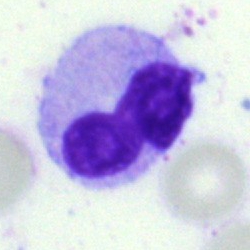Classification: neutrophil (band).